40× oil immersion. Bone marrow aspirate smear. 250×250 px — 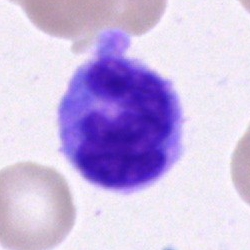
Q: What cell is this?
A: This is a monocyte.